Bone marrow smear; May-Grünwald-Giemsa stain; brightfield microscopy, 40× oil immersion: 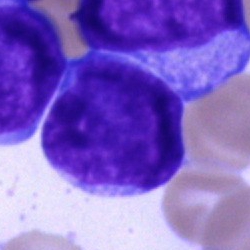 Q: Identify the cell.
A: This is a blast.